Bone marrow smear:
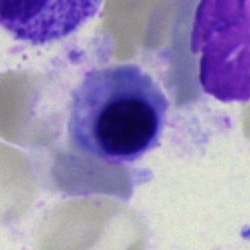
Morphology consistent with a nucleated red blood cell.